40× oil immersion · cell of interest centered in the field · bone marrow smear — 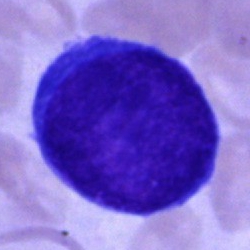Q: Identify the cell.
A: A blast cell.